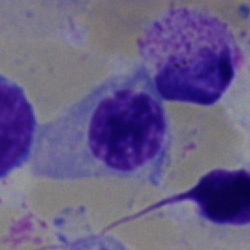Cell — nucleated red blood cell.